Bone marrow aspirate smear: 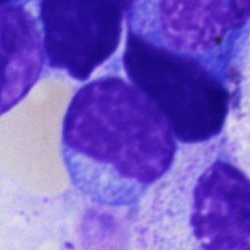
Showing a lymphocyte.